Bone marrow aspirate smear: 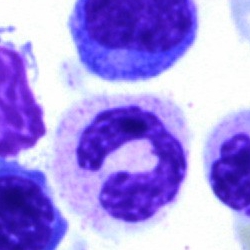

Impression — segmented neutrophil.